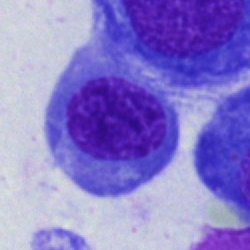
Q: Which cell type is shown here?
A: It is a normoblast.